Bone marrow aspirate smear:
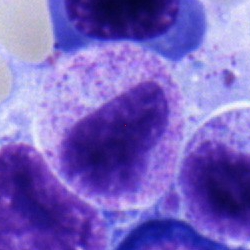Specimen: bone marrow aspirate smear.
Classification: neutrophil (band).
Lineage: myeloid.